Bone marrow aspirate smear: 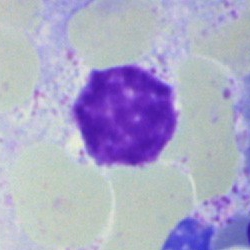

Specimen: bone marrow smear.
Cell: artefact.